Bone marrow smear
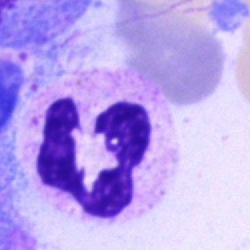

Morphological class: neutrophil (segmented).